Bone marrow smear.
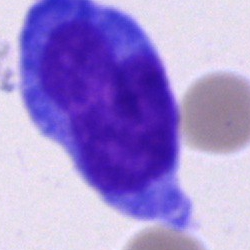

The cell is blast cell.